Bone marrow aspirate smear
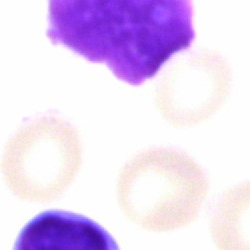Artefact.